Bone marrow aspirate smear — 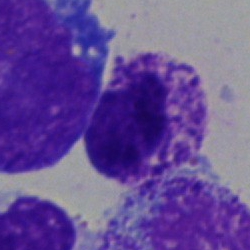
Classification — basophilic granulocyte.